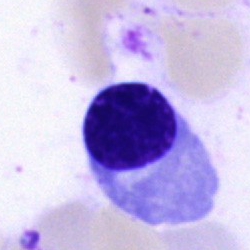 Bone marrow aspirate smear, cell at the center — erythroblast.